Bone marrow aspirate smear — 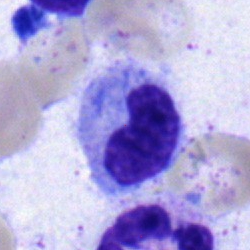Cell at the center identified as a metamyelocyte.